Bone marrow aspirate smear; MGG-stained.
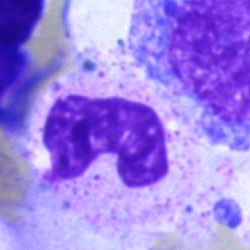Morphology consistent with a stab cell.